Bone marrow smear. 250×250:
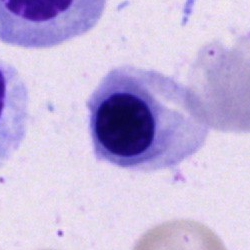 Erythroblast.